250 by 250 pixels; field centered on one cell; bone marrow smear.
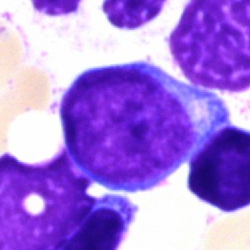
Q: What is shown here?
A: It is a blast.